Bone marrow aspirate smear · 40× oil immersion.
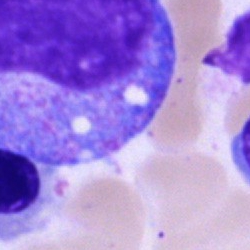 Specimen: bone marrow aspirate smear.
Cell type: progranulocyte.
Lineage: myeloid.